Peripheral blood film. 400×400.
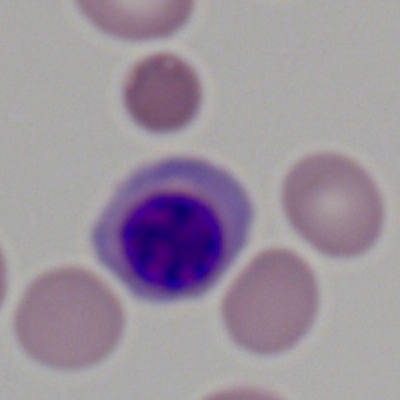The cell shown is a normoblast.